Bone marrow smear:
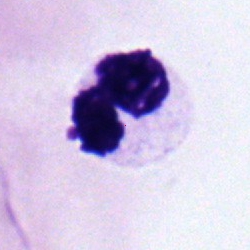Q: Which cell type is shown here?
A: This is a polymorphonuclear neutrophil.